Bone marrow smear
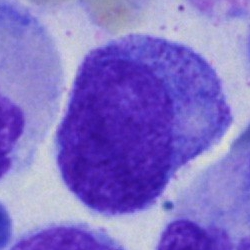 Q: Identify the cell.
A: Progranulocyte.